Single-cell crop. Bone marrow aspirate smear — 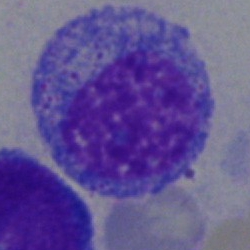Specimen: bone marrow smear.
Morphological class: promyelocyte.